Bone marrow aspirate smear · 250×250
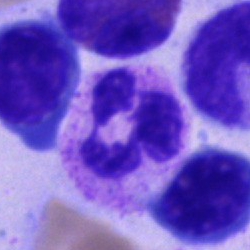

Specimen: bone marrow smear.
Cell type: polymorphonuclear neutrophil.